Bone marrow smear:
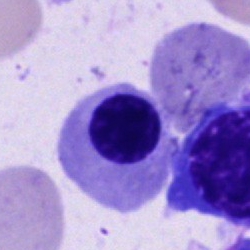
Q: What is shown here?
A: Nucleated red cell.